Bone marrow aspirate smear:
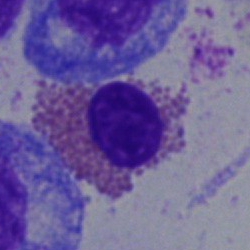
The morphological class is eosinophil.